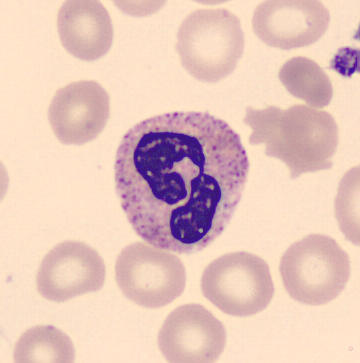Polymorphonuclear neutrophil.